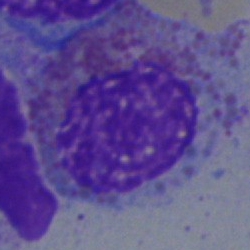
An eosinophilic granulocyte.